Bone marrow aspirate smear · May-Grünwald-Giemsa stain · brightfield, 40× oil-immersion objective
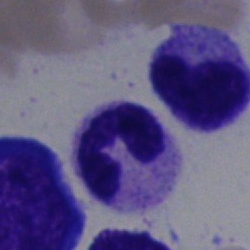
Classification — polymorphonuclear neutrophil.